Peripheral blood film:
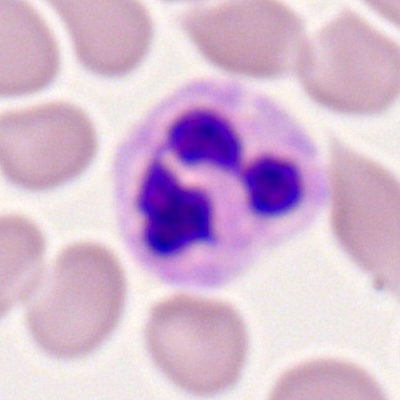

Cell = segmented neutrophil.